40× oil immersion · bone marrow smear.
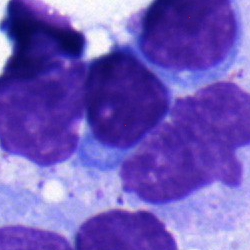Showing a lymphocyte.